Bone marrow smear · cell of interest centered in the field.
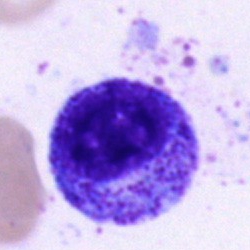
The cell shown is a progranulocyte.